Bone marrow aspirate smear
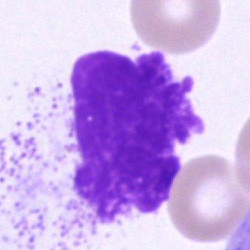Morphological class: artefact.